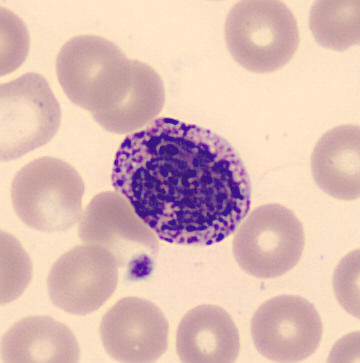

The cell type is basophilic granulocyte.
Preparation: Peripheral blood smear; MGG-stained.